Peripheral blood smear.
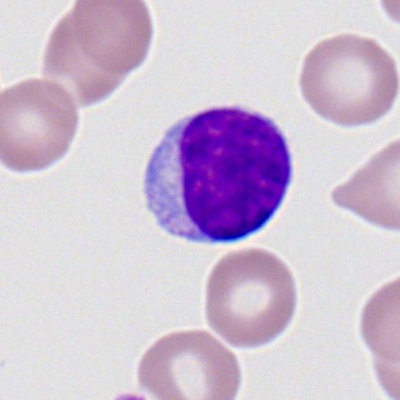Classification = typical lymphocyte.